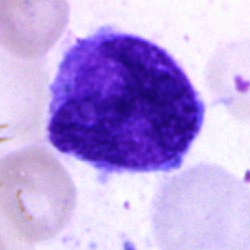

{"cell_type": "blast"}